Bone marrow smear.
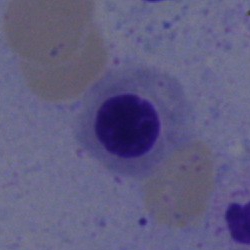 Morphological class — nucleated red cell.